Bone marrow aspirate smear. 250 by 250 pixels. 40× oil immersion
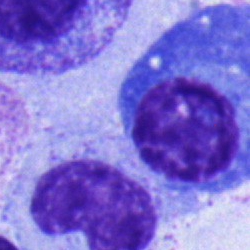Q: What is the morphological classification of this cell?
A: Plasmacyte.